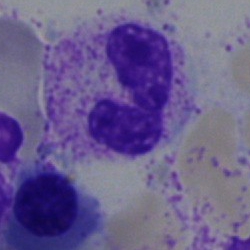Morphology consistent with a polymorphonuclear neutrophil.